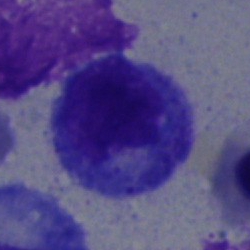

Cell type = promyelocyte.